Cell of interest centered in the field; 250×250 px; bone marrow smear.
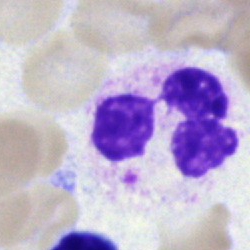

Polymorphonuclear neutrophil.